Bone marrow smear: 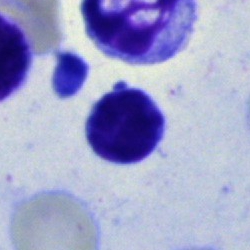
Morphology → lymphocyte.